Bone marrow smear. May-Grünwald-Giemsa/Pappenheim stain — 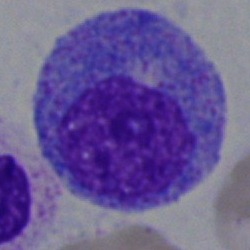
Cell type — promyelocyte.